Bone marrow aspirate smear.
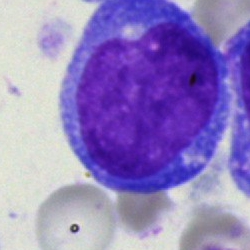A blast.